May-Grünwald-Giemsa stain; bone marrow aspirate smear — 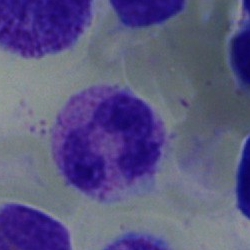
Specimen: bone marrow smear.
Cell type: polymorphonuclear neutrophil.
Lineage: myeloid.